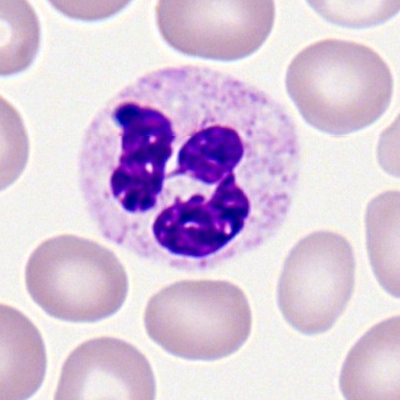
The morphological class is polymorphonuclear neutrophil.